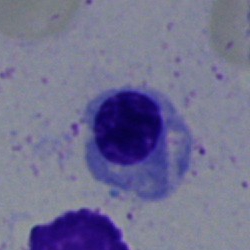

The cell is erythroblast.